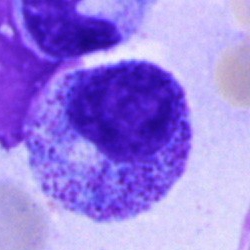The morphological class is pronormoblast.